40× objective, oil immersion. Bone marrow smear — 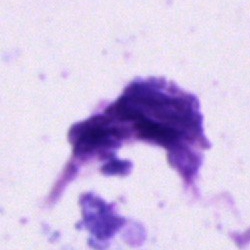

Morphological class = artifact.